Bone marrow aspirate smear.
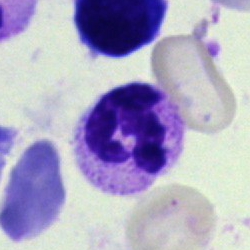Classification: polymorphonuclear neutrophil.